Bone marrow smear; 250×250 — 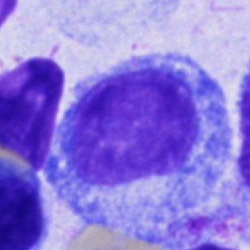

Cell: promyelocyte.